Bone marrow smear. MGG-stained. 40× objective, oil immersion — 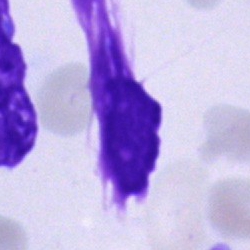

Cell type — artefact.